Bone marrow smear · brightfield, 40× oil-immersion objective: 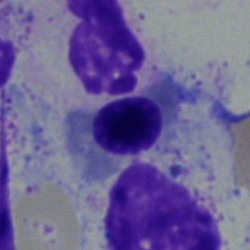

This is an erythroblast.